Bone marrow aspirate smear.
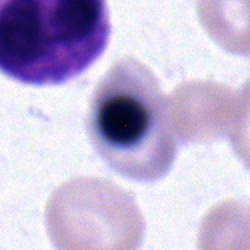Cell — nucleated red cell.